Peripheral blood film.
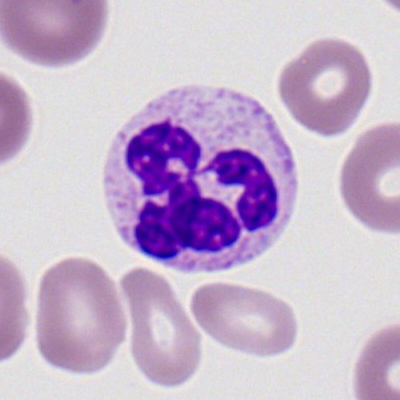Q: Which cell type is shown here?
A: Segmented neutrophil.